Field centered on one cell; bone marrow aspirate smear — 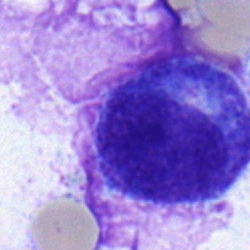Q: What is shown here?
A: A myelocyte.